Bone marrow smear; field centered on one cell — 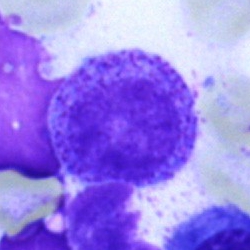

Q: What is shown here?
A: This is a myelocyte.